Bone marrow smear — 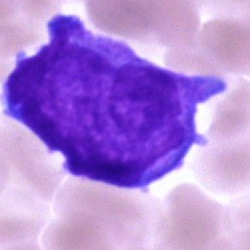
The cell type is blast cell.